Bone marrow aspirate smear — 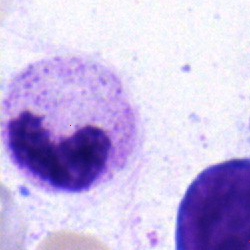 Specimen: bone marrow aspirate smear.
Cell type: neutrophil (segmented).